Bone marrow smear:
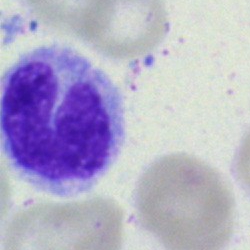
Q: Identify the cell.
A: This is a monocyte.